Bone marrow smear; May-Grünwald-Giemsa/Pappenheim stain:
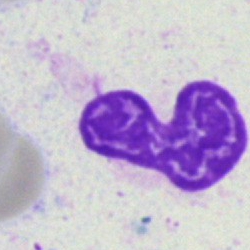Cell — band-form neutrophil.